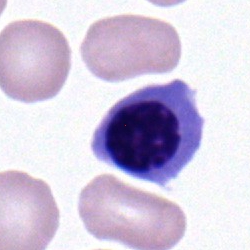 Classification: nucleated red cell.